Bone marrow aspirate smear. Field centered on one cell.
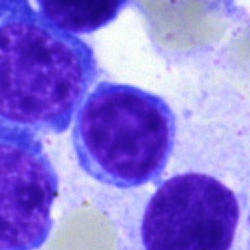 Showing a lymphocyte.